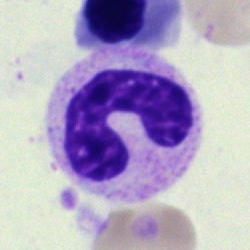

Cell type: neutrophil (band).